Bone marrow smear:
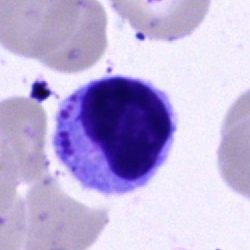Impression — unidentifiable cell.